Bone marrow aspirate smear; May-Grünwald-Giemsa stain:
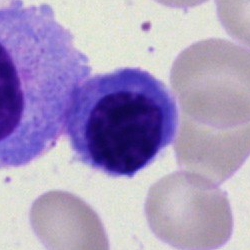 Cell type = normoblast.